Bone marrow aspirate smear — 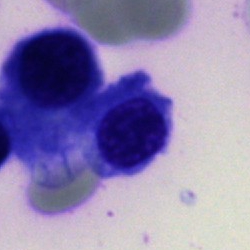 Cell type: nucleated red cell.